Bone marrow smear — 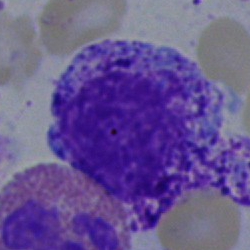
A myelocyte.